Brightfield microscopy, 40× oil immersion · bone marrow smear.
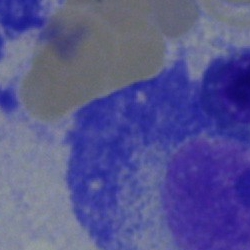

Specimen: bone marrow aspirate smear.
Cell type: plasmacyte.